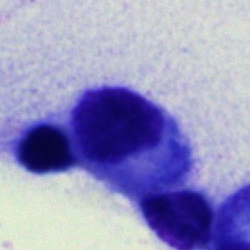An artefact on a bone marrow smear.